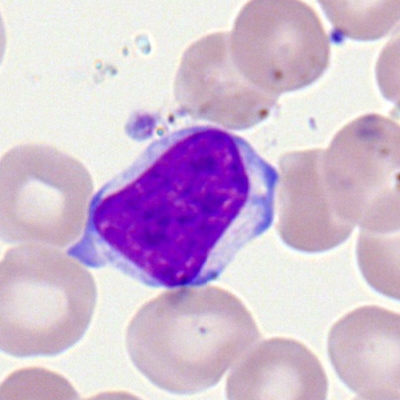 Specimen: peripheral blood smear.
Classification: typical lymphocyte.
Lineage: lymphoid.